Bone marrow smear.
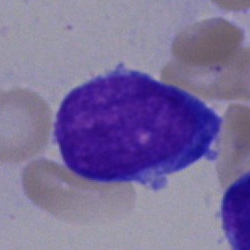Cell: blast cell.